Bone marrow aspirate smear — 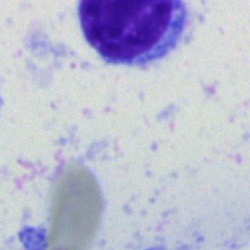
Showing an unidentifiable cell.